May-Grünwald-Giemsa/Pappenheim stain · bone marrow smear: 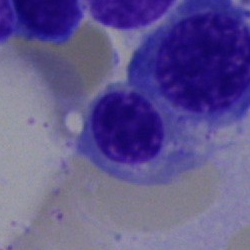A nucleated red blood cell.